Bone marrow aspirate smear. May-Grünwald-Giemsa/Pappenheim stain — 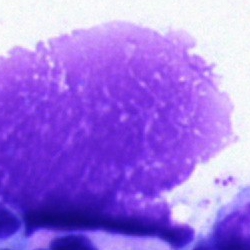

Q: What is shown here?
A: This is an artifact.